Bone marrow smear. 250×250.
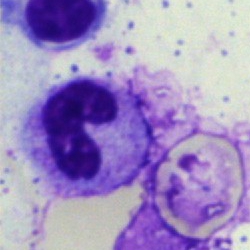 Morphology consistent with a band-form neutrophil.